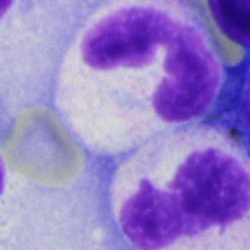Cell at the center identified as a segmented neutrophil.